Bone marrow aspirate smear. 250×250: 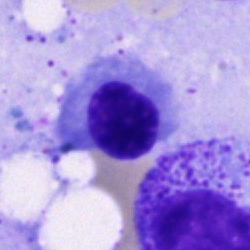

Morphological class: normoblast.